Peripheral blood smear; image size 400×400
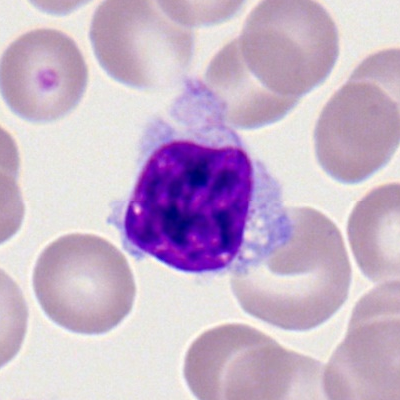Q: What is shown here?
A: This is a lymphocyte.